Cropped around one cell · bone marrow aspirate smear:
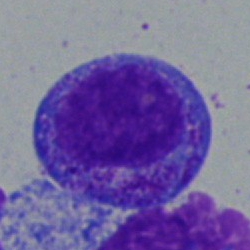 Classification — promyelocyte.